Brightfield microscopy, 40× oil immersion · bone marrow aspirate smear · May-Grünwald-Giemsa/Pappenheim stain.
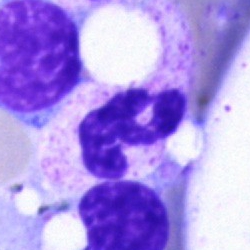 Cell at the center identified as a neutrophil (segmented).